Bone marrow smear: 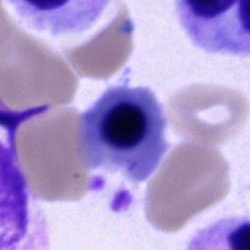Q: Identify the cell.
A: It is a normoblast.